Bone marrow smear; 250×250.
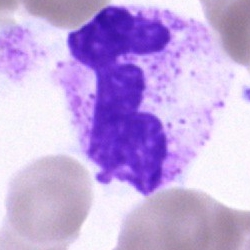 Q: What is shown here?
A: A neutrophil (segmented).